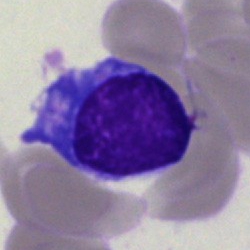 Cell — lymphocyte.